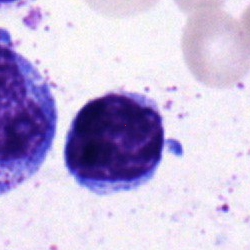

Specimen: bone marrow aspirate smear.
Cell: lymphocyte.